Bone marrow smear · 40× objective, oil immersion · image size 250×250 — 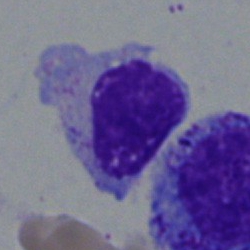Cell type = myelocyte.